Bone marrow smear. Cell of interest centered in the field: 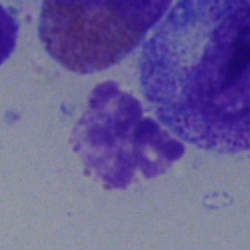
The morphological class is artifact.